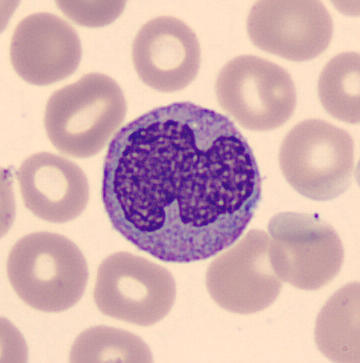

Acquisition: CellaVision DM96; peripheral blood film. Q: Identify the cell.
A: This is a monocyte.